250 by 250 pixels. Bone marrow smear — 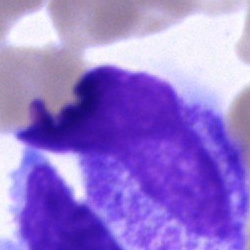{"cell_type": "promyelocyte", "lineage": "myeloid"}